Bone marrow aspirate smear — 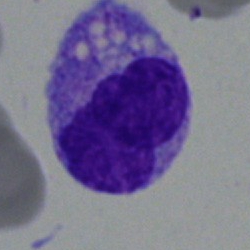 The cell shown is a monocyte.